MGG-stained. Bone marrow smear — 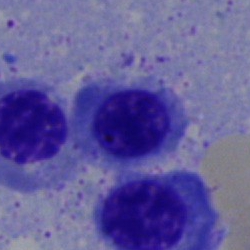The cell type is nucleated red blood cell.